Bone marrow aspirate smear: 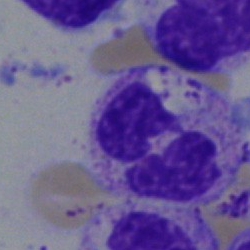

Impression — neutrophil (segmented).